250×250; bone marrow aspirate smear: 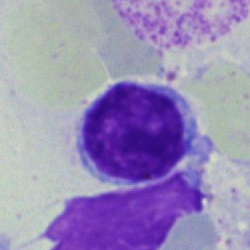Cell at the center identified as a lymphocyte.